Bone marrow aspirate smear.
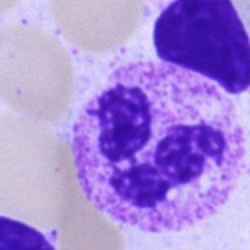Q: What is shown here?
A: A polymorphonuclear neutrophil.